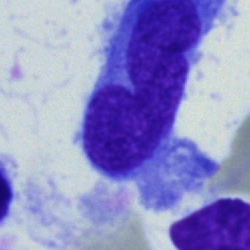
A lymphocyte.